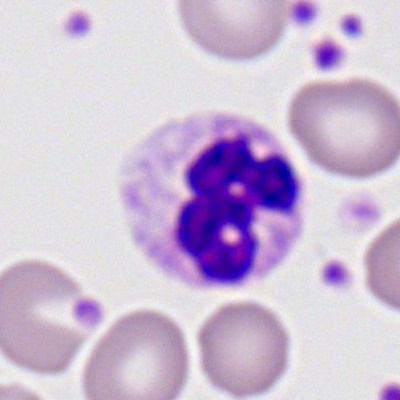Peripheral blood film, cell at the center — neutrophil (segmented).